250 by 250 pixels · bone marrow aspirate smear: 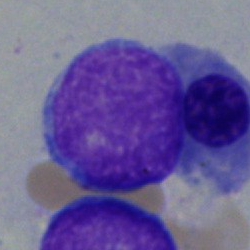

Q: Which cell type is shown here?
A: This is a blast cell.